Bone marrow aspirate smear:
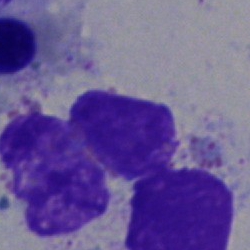Q: What is shown here?
A: It is an artifact.